Bone marrow smear:
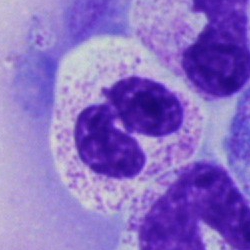
Q: What type of cell is this?
A: This is a polymorphonuclear neutrophil.